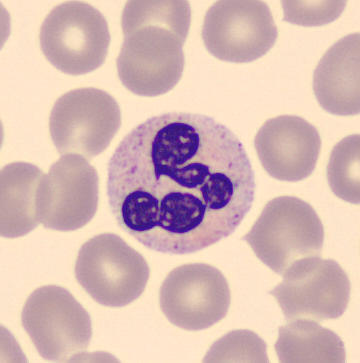Peripheral blood smear; MGG-stained; 360×363.
Classification = neutrophil (segmented).